Bone marrow aspirate smear.
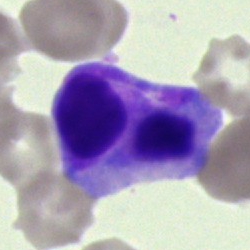 This is an artefact.